Bone marrow aspirate smear. MGG-stained. Field centered on one cell
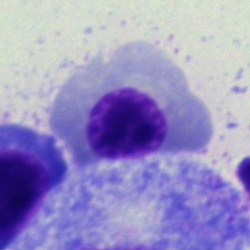The morphological class is nucleated red cell.